Bone marrow aspirate smear:
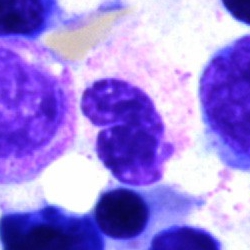Q: What cell is this?
A: A polymorphonuclear neutrophil.